Bone marrow smear. Brightfield microscopy, 40× oil immersion. MGG-stained — 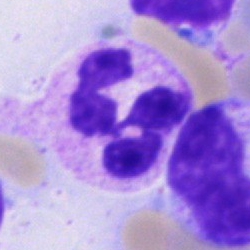The cell shown is a polymorphonuclear neutrophil.